Peripheral blood film: 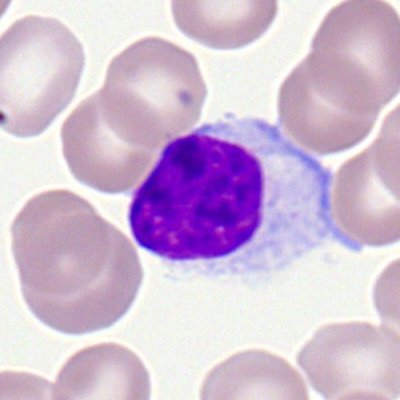

Showing a lymphocyte.